Romanowsky-type stain. Peripheral blood film: 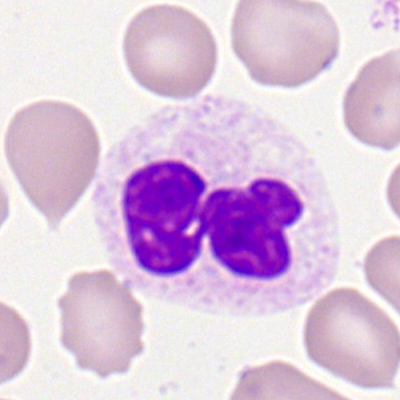
Showing a segmented neutrophil.